May-Grünwald-Giemsa/Pappenheim stain · bone marrow aspirate smear.
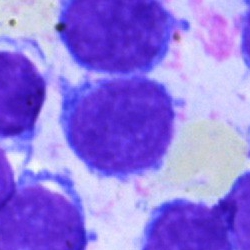{"cell_type": "lymphocyte"}